Bone marrow aspirate smear:
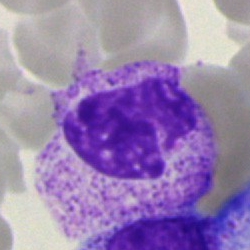 Q: Which cell type is shown here?
A: This is a segmented neutrophil.